Bone marrow smear.
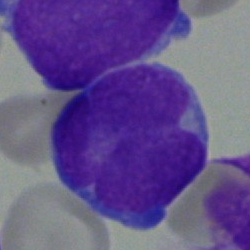
Morphology consistent with a blast cell.